Image size 250×250; bone marrow aspirate smear; 40× objective, oil immersion:
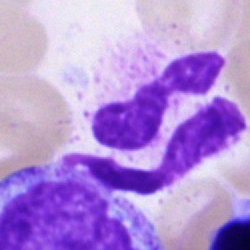
Q: What is the morphological classification of this cell?
A: A neutrophil (segmented).